Peripheral blood film.
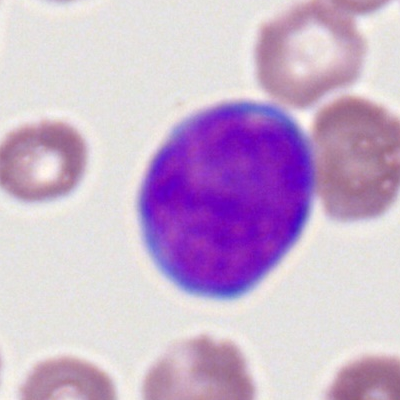Q: What type of cell is this?
A: It is a myeloblast.